Peripheral blood smear · cell of interest centered in the field · Romanowsky-type stain:
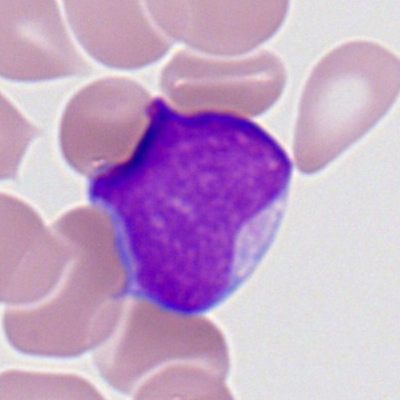{"cell_type": "myeloid blast"}